Bone marrow aspirate smear
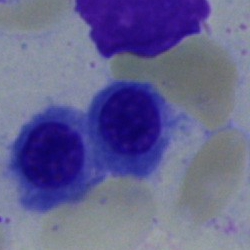

Q: Which cell type is shown here?
A: This is an erythroblast.